Bone marrow smear:
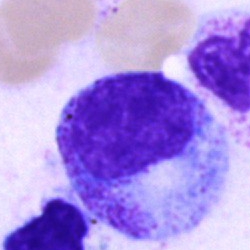 Cell type — promyelocyte.